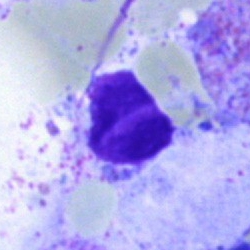 Impression → artefact.